Peripheral blood film.
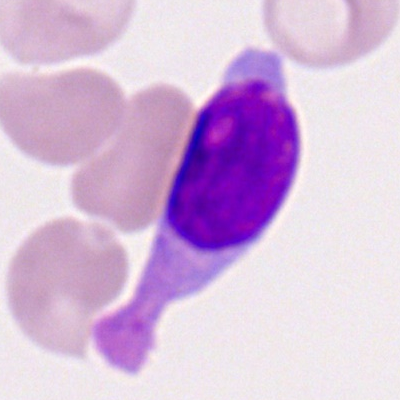 Typical lymphocyte.